Bone marrow smear. Cropped around one cell. Brightfield, 40× oil-immersion objective.
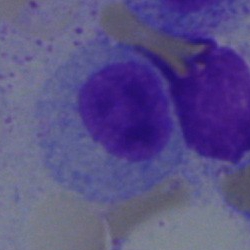
Showing a myelocyte.